Image size 250×250; bone marrow aspirate smear.
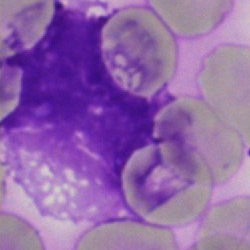{"cell_type": "artefact"}